Bone marrow smear
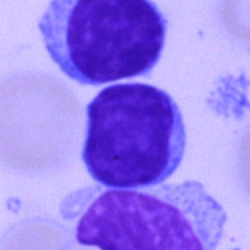Impression — lymphocyte.